Bone marrow aspirate smear · field centered on one cell · 40× objective, oil immersion:
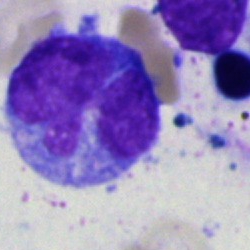
This is a monocyte.